Bone marrow aspirate smear: 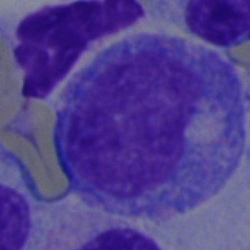

Specimen: bone marrow smear.
Cell type: promyelocyte.
Lineage: myeloid.